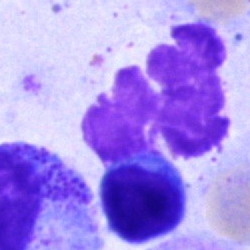Cell type = artifact.